Bone marrow aspirate smear — 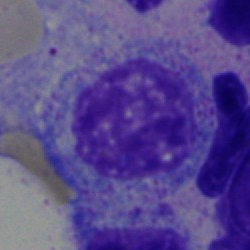

Classification: myelocyte.